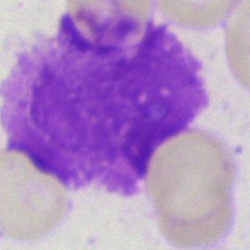 Morphology — artifact.